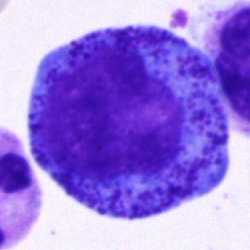Morphological class — progranulocyte.